Bone marrow aspirate smear. Cropped around one cell
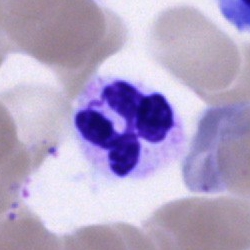 Specimen: bone marrow aspirate smear.
Cell type: neutrophil (segmented).
Lineage: myeloid.